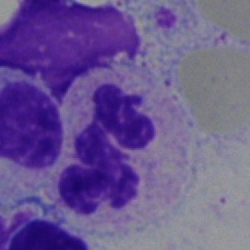Showing a polymorphonuclear neutrophil.